MGG-stained · cropped around one cell · bone marrow smear — 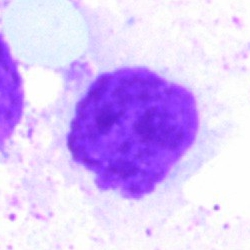

Artifact.